Bone marrow smear · 250×250 px.
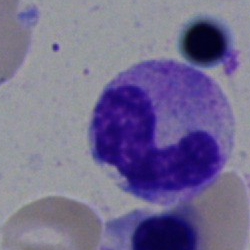
Q: What is the morphological classification of this cell?
A: This is a stab cell.